Bone marrow aspirate smear:
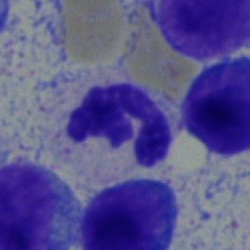 Cell type = neutrophil (segmented).